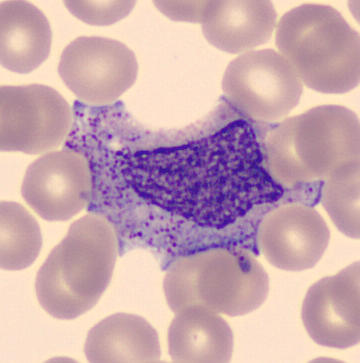

Specimen: peripheral blood film.
Cell type: myelocyte.